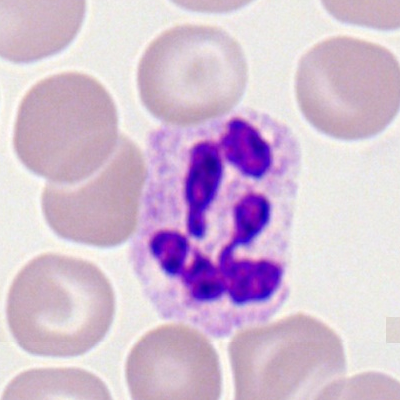 Cell type = polymorphonuclear neutrophil.